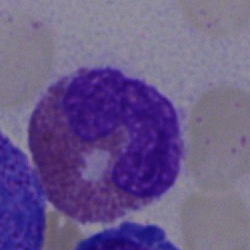
{"cell_type": "eosinophil", "lineage": "myeloid"}